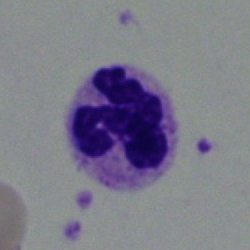
Q: What is the morphological classification of this cell?
A: This is a segmented neutrophil.